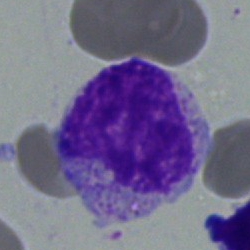 Morphological class — myelocyte.